Bone marrow smear; May-Grünwald-Giemsa/Pappenheim stain
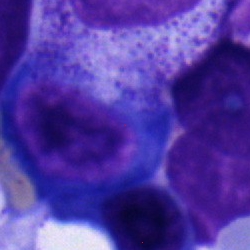

Q: Which cell type is shown here?
A: It is a nucleated red cell.